Peripheral blood film. Romanowsky stain:
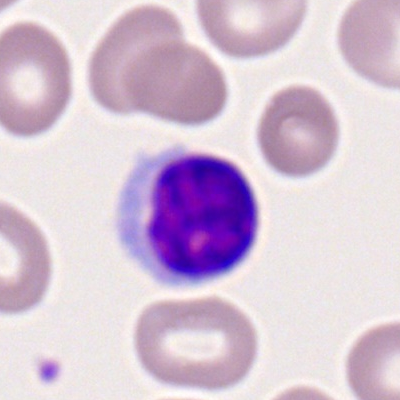 Showing a lymphocyte.